May-Grünwald-Giemsa stain. Bone marrow smear. Field centered on one cell: 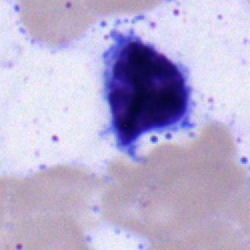
Q: Identify the cell.
A: Lymphocyte.